Bone marrow smear
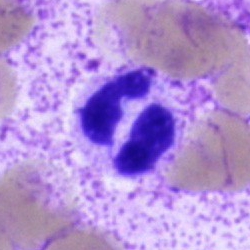

Morphology consistent with a segmented neutrophil.